Bone marrow aspirate smear — 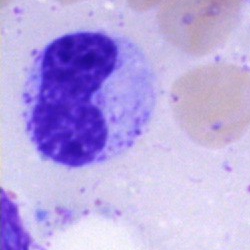

Q: What type of cell is this?
A: A metamyelocyte.